250 by 250 pixels · bone marrow aspirate smear: 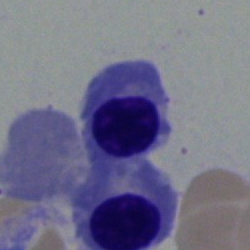

The classification is normoblast.